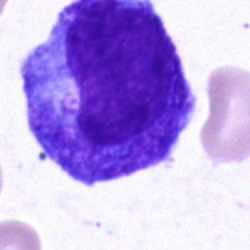
Morphology consistent with a progranulocyte.